Bone marrow smear. May-Grünwald-Giemsa stain. Brightfield microscopy, 40× oil immersion
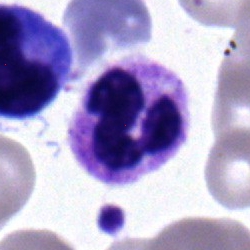 Specimen: bone marrow smear.
Morphological class: neutrophil (segmented).
Lineage: myeloid.